Bone marrow smear.
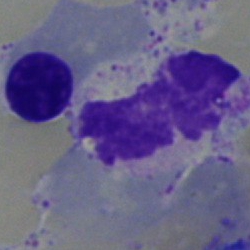

{"cell_type": "segmented neutrophil"}